Bone marrow smear.
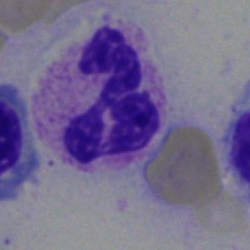

Showing a polymorphonuclear neutrophil.